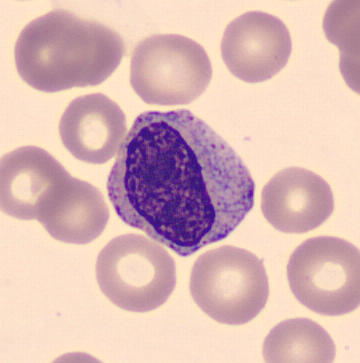 The morphological class is myelocyte. CellaVision DM96 digital cell image · peripheral blood film.